Bone marrow aspirate smear — 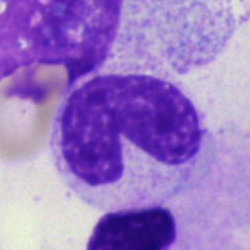

Specimen: bone marrow aspirate smear.
Morphological class: stab cell.
Lineage: myeloid.